Bone marrow aspirate smear.
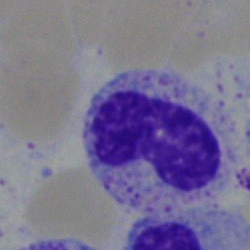Morphology → neutrophil (band).